Bone marrow smear; 40× oil immersion:
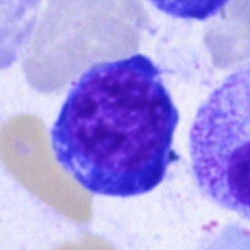
Specimen: bone marrow smear.
Morphological class: normoblast.
Lineage: erythroid.